Bone marrow smear · May-Grünwald-Giemsa/Pappenheim stain: 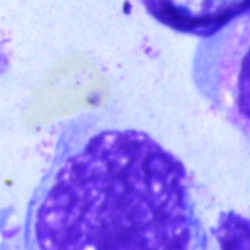

Q: What is shown here?
A: An artifact.